250×250. Bone marrow aspirate smear. MGG-stained:
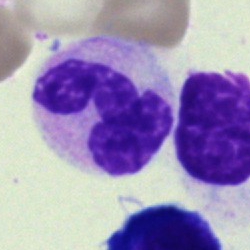
{"cell_type": "polymorphonuclear neutrophil"}